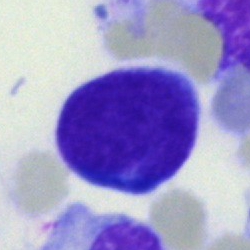
Morphology consistent with a blast.